Bone marrow smear · cell of interest centered in the field.
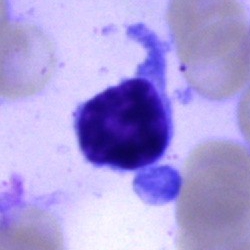

A lymphocyte.